Bone marrow smear
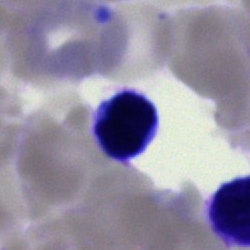 A lymphocyte.